Bone marrow smear
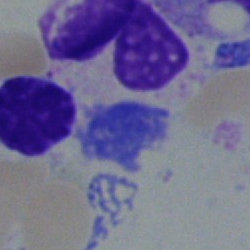

Q: What is the morphological classification of this cell?
A: It is a lymphocyte.